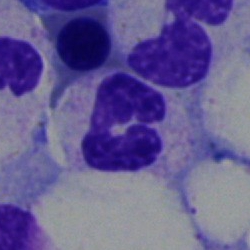Morphology consistent with a segmented neutrophil.